Bone marrow aspirate smear — 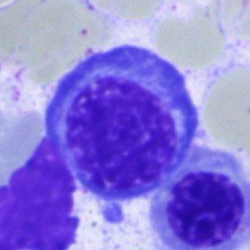Q: Identify the cell.
A: Normoblast.